May-Grünwald-Giemsa stain; bone marrow aspirate smear — 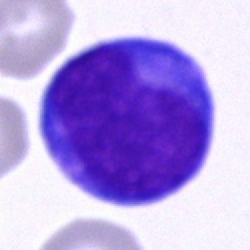Specimen: bone marrow smear.
Morphological class: blast.